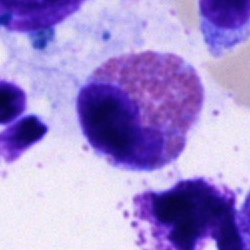
Cell at the center identified as an eosinophilic granulocyte.